Bone marrow aspirate smear. Cell of interest centered in the field
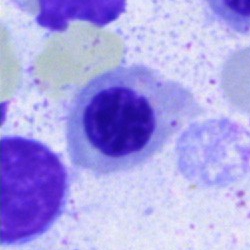 Morphological class — normoblast.